250×250 px; bone marrow smear; 40× oil immersion:
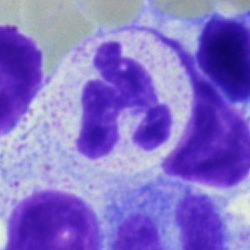

Neutrophil (segmented).